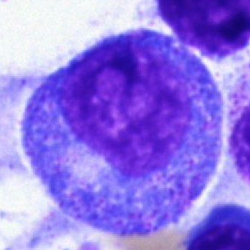 Q: What type of cell is this?
A: Promyelocyte.